Bone marrow aspirate smear.
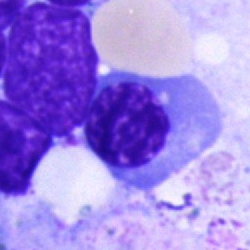

Q: Which cell type is shown here?
A: It is an erythroblast.